Bone marrow smear:
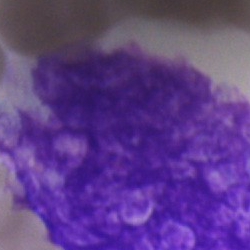

Cell at the center identified as an artifact.